Bone marrow smear — 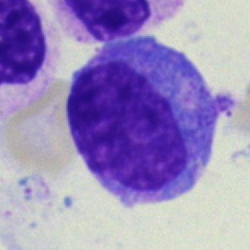 Q: Which cell type is shown here?
A: This is a monocyte.